Bone marrow smear — 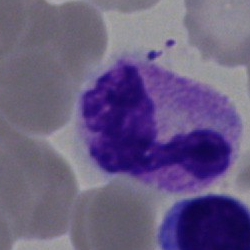Specimen: bone marrow smear.
Cell type: polymorphonuclear neutrophil.
Lineage: myeloid.